Brightfield microscopy, 40× oil immersion. Bone marrow smear:
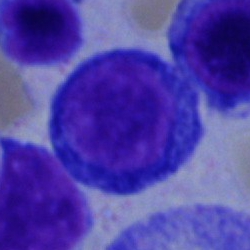A proerythroblast.